Cell of interest centered in the field. Bone marrow aspirate smear
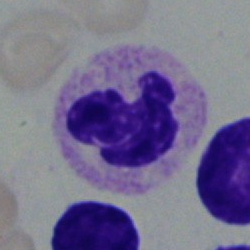

Showing a segmented neutrophil.